Cropped around one cell · 100× objective, oil immersion · peripheral blood film
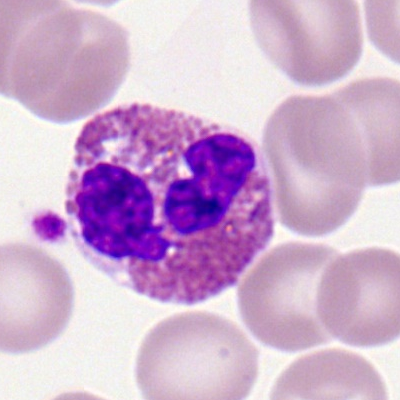 Morphology → eosinophil.